Bone marrow aspirate smear; image size 250×250
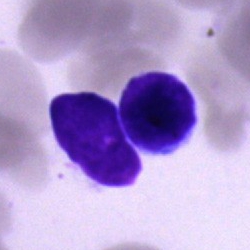
Q: What is the morphological classification of this cell?
A: It is a lymphocyte.